Bone marrow aspirate smear
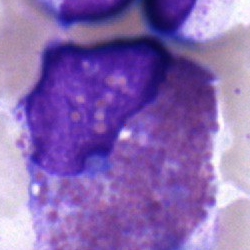 Morphological class: eosinophilic granulocyte.